Bone marrow aspirate smear — 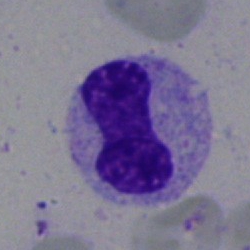
A band neutrophil.